Peripheral blood smear · image size 360×363 · MGG stain.
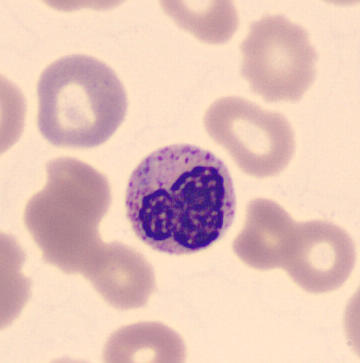Identified as a stab cell.